250×250 · cropped around one cell · bone marrow aspirate smear: 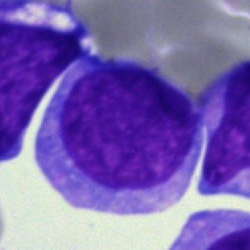The cell type is blast.